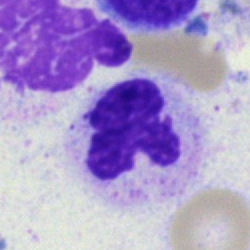

Cell at the center identified as a polymorphonuclear neutrophil.